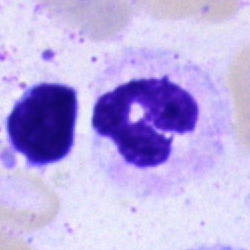This is a segmented neutrophil.